Bone marrow smear
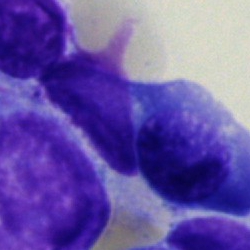

Morphology consistent with an unidentifiable cell.